Brightfield microscopy, 40× oil immersion · bone marrow aspirate smear
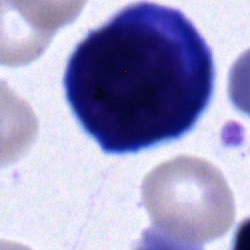
This is a lymphocyte.